Bone marrow aspirate smear — 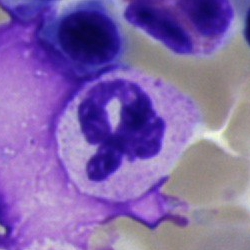

Cell at the center identified as a neutrophil (segmented).